Bone marrow smear: 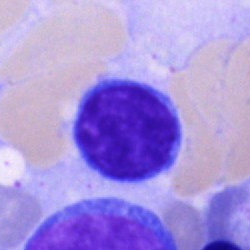 Showing a lymphocyte.